Brightfield microscopy, 40× oil immersion; bone marrow aspirate smear:
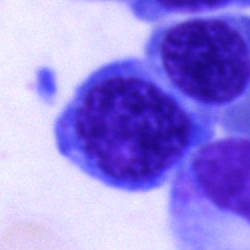Impression — nucleated red blood cell.